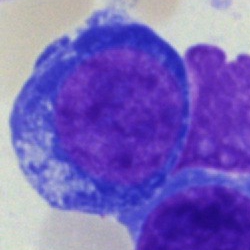 Specimen: bone marrow aspirate smear.
Classification: pronormoblast.
Lineage: erythroid.